Bone marrow aspirate smear · 250×250 px:
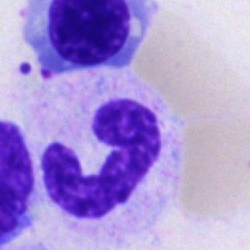

Neutrophil (segmented).